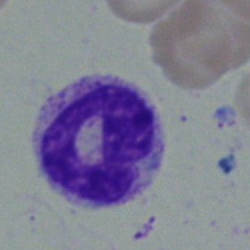
The cell type is band neutrophil.